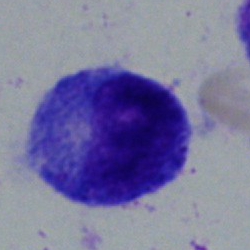 Cell type — progranulocyte.